Peripheral blood smear.
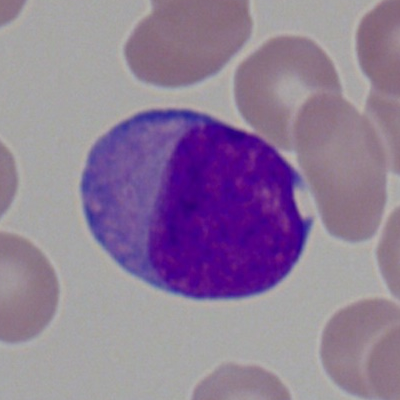

{"cell_type": "myeloid blast", "lineage": "myeloid"}